250×250 px. Brightfield microscopy, 40× oil immersion. Bone marrow smear: 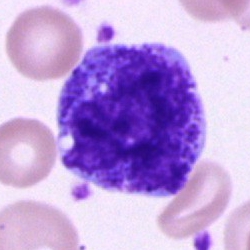 This is a promyelocyte.